Bone marrow aspirate smear: 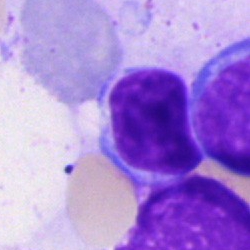

A lymphocyte.